Bone marrow smear. Field centered on one cell. Brightfield, 40× oil-immersion objective:
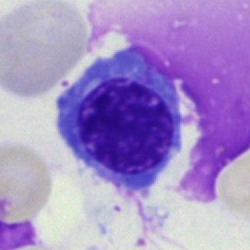 Impression → erythroblast.